Brightfield microscopy, 40× oil immersion; bone marrow aspirate smear: 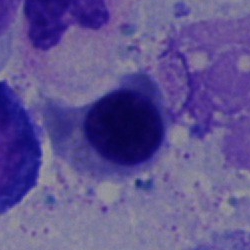

Erythroblast.